40× objective, oil immersion · bone marrow aspirate smear.
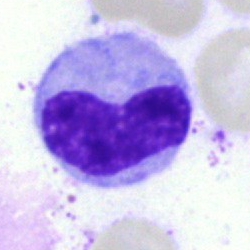 Cell type — neutrophil (band).